Bone marrow aspirate smear; 250 by 250 pixels:
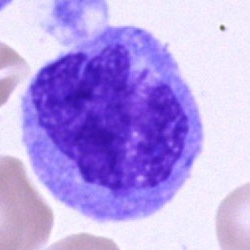

Showing a monocyte.